40× objective, oil immersion. Bone marrow smear.
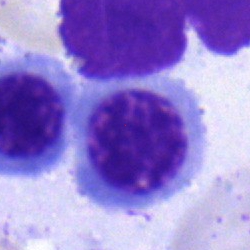

Specimen: bone marrow aspirate smear.
Cell type: nucleated red cell.